Cropped around one cell · 250×250 px · bone marrow smear.
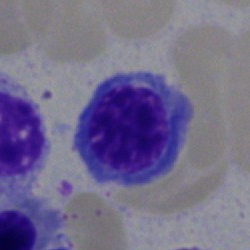
This is a normoblast.